Peripheral blood film:
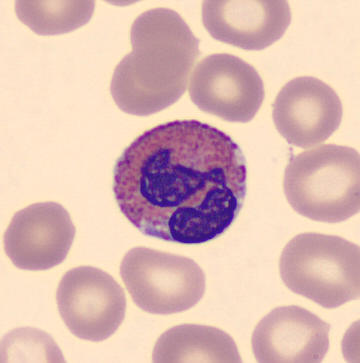
{"cell_type": "eosinophil", "lineage": "myeloid"}